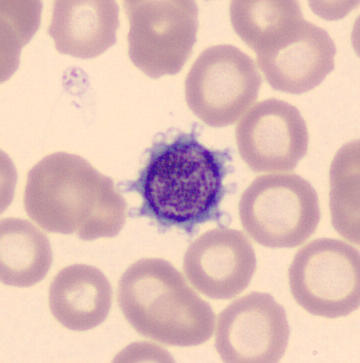
Specimen: peripheral blood film.
Morphological class: thrombocyte.

Automated cell imaging (CellaVision DM96).